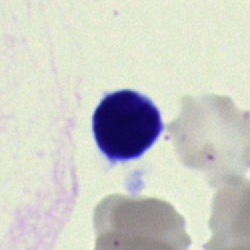
A lymphocyte.